Bone marrow aspirate smear — 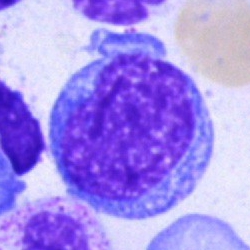The cell is blast.